Bone marrow aspirate smear — 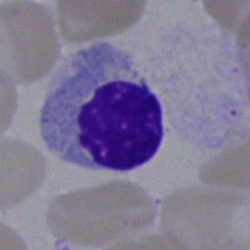 Showing a nucleated red cell.